Bone marrow smear:
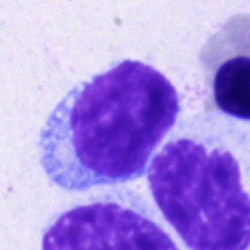
Cell type: lymphocyte.